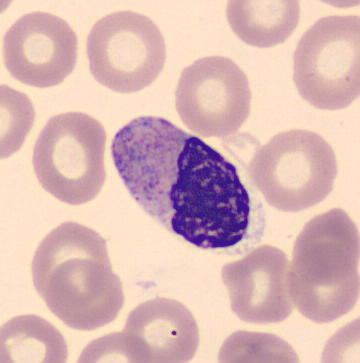{"cell_type": "metamyelocyte", "lineage": "myeloid"}

MGG stain; 360×363; peripheral blood film.